Bone marrow aspirate smear. Pappenheim-stained
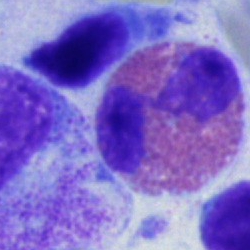
Classification = eosinophil.